Bone marrow aspirate smear:
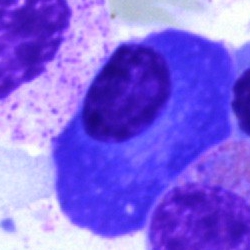
Classification = plasma cell.